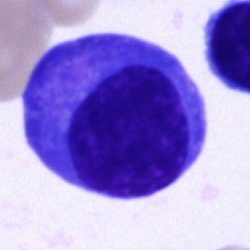

Classification = plasmacyte.